Peripheral blood smear. 400×400.
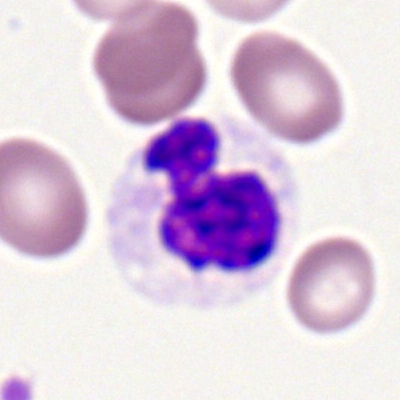

Q: What type of cell is this?
A: Neutrophil (segmented).